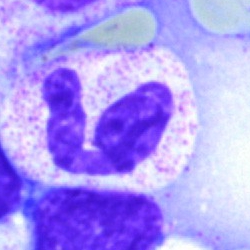 Impression → neutrophil (segmented).